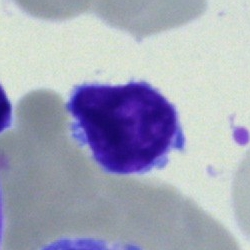
Specimen: bone marrow aspirate smear.
Cell: lymphocyte.